Bone marrow aspirate smear: 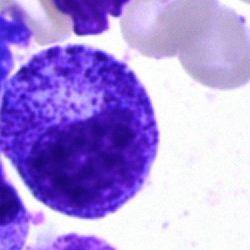
Progranulocyte.